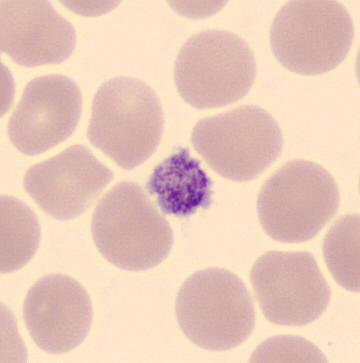

The classification is platelet (thrombocyte).